Bone marrow smear; MGG-stained.
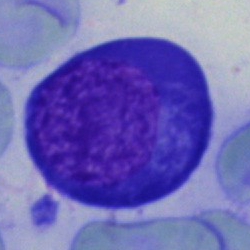 Morphological class = erythroblast.